Bone marrow smear
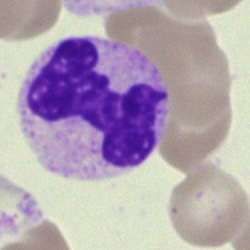Specimen: bone marrow smear.
Cell type: segmented neutrophil.
Lineage: myeloid.